Image size 250×250; bone marrow smear; cropped around one cell:
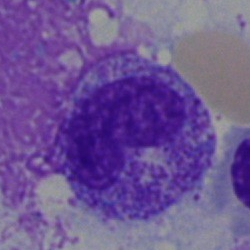
Cell: band-form neutrophil.